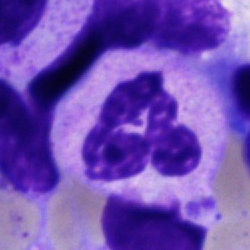
The cell is segmented neutrophil.